Bone marrow aspirate smear: 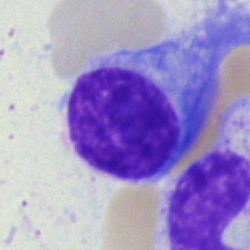
Specimen: bone marrow aspirate smear.
Cell: plasma cell.
Lineage: lymphoid.